Bone marrow aspirate smear. Brightfield, 40× oil-immersion objective. Single-cell crop:
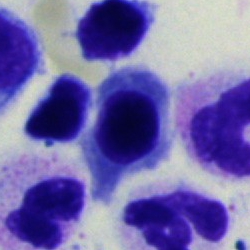 {"cell_type": "normoblast", "lineage": "erythroid"}